Romanowsky stain. Peripheral blood smear. Single-cell crop — 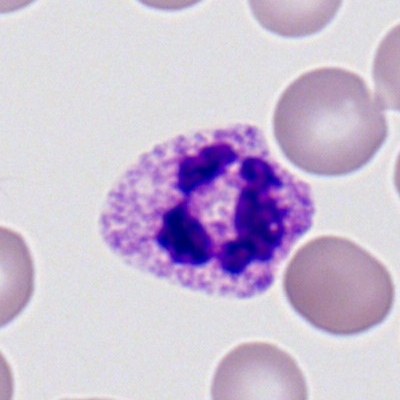
The cell shown is a segmented neutrophil.